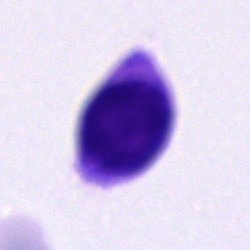

This is an unidentifiable cell.